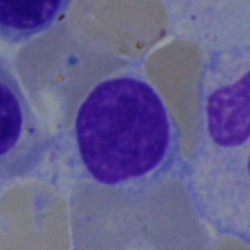
The classification is lymphocyte.